Bone marrow smear — 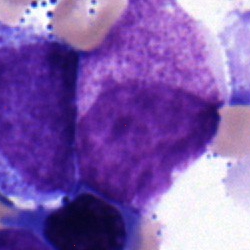

Classification — blast.